Single-cell crop · bone marrow smear.
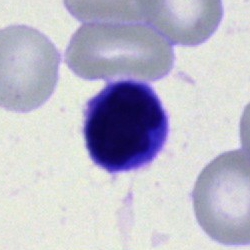 Q: What is the morphological classification of this cell?
A: Lymphocyte.